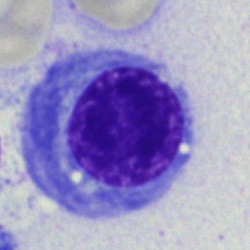 The cell shown is an erythroblast.